Bone marrow smear
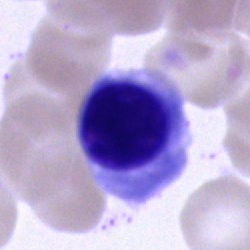

Morphology → normoblast.